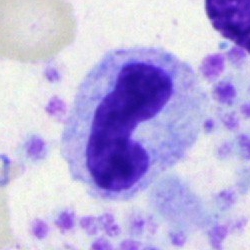
Bone marrow smear showing a band-form neutrophil.